Bone marrow aspirate smear
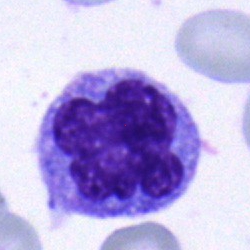Morphology — monocyte.